Bone marrow smear:
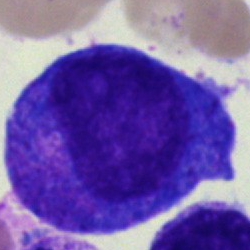
Promyelocyte.